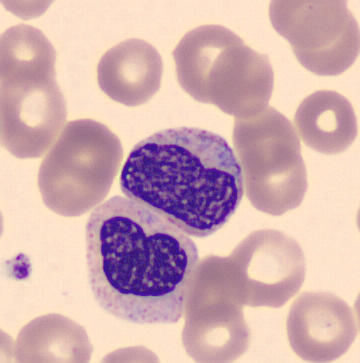
Acquisition: May Grünwald-Giemsa stain. Cropped around one cell. Peripheral blood film.
{"cell_type": "metamyelocyte"}